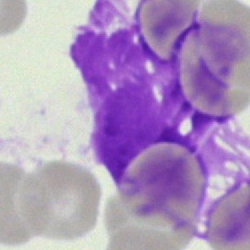
{"cell_type": "artefact"}